Single-cell crop; bone marrow aspirate smear: 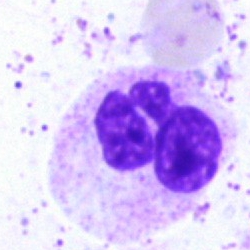Showing a polymorphonuclear neutrophil.